Bone marrow smear.
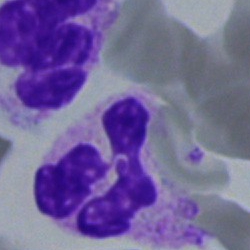
Specimen: bone marrow aspirate smear.
Classification: polymorphonuclear neutrophil.